Bone marrow aspirate smear:
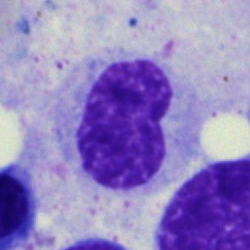Q: What cell is this?
A: Metamyelocyte.